Bone marrow smear
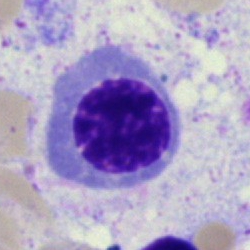

{"cell_type": "normoblast", "lineage": "erythroid"}